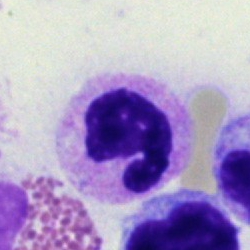Q: Identify the cell.
A: This is a polymorphonuclear neutrophil.